Peripheral blood film:
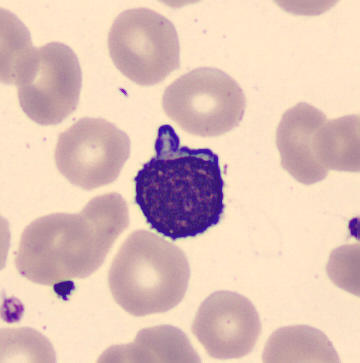

{"cell_type": "lymphocyte", "lineage": "lymphoid"}